Bone marrow smear
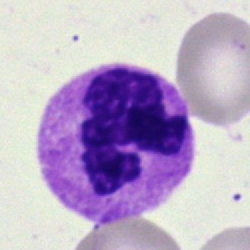Q: What cell is this?
A: Polymorphonuclear neutrophil.